Bone marrow aspirate smear. Cell of interest centered in the field. 40× objective, oil immersion
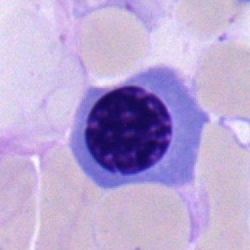

Impression — nucleated red blood cell.